Bone marrow aspirate smear; brightfield, 40× oil-immersion objective; 250×250 — 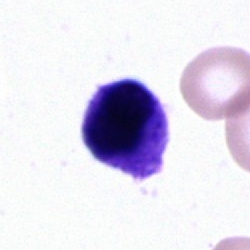

{"cell_type": "unidentifiable cell"}